Bone marrow aspirate smear
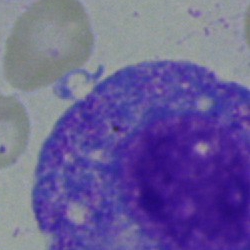 Morphology → promyelocyte.